Bone marrow smear; single-cell crop: 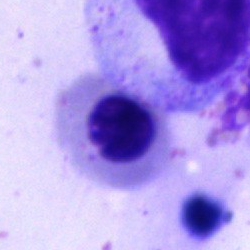 Morphology — nucleated red cell.